Bone marrow aspirate smear. 250×250
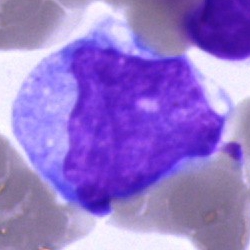Cell at the center identified as a monocyte.